Bone marrow smear: 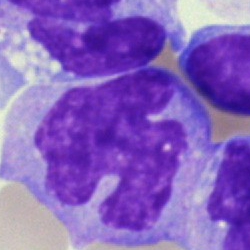 Cell = monocyte.